Bone marrow smear
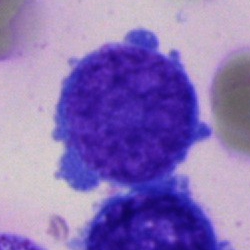 Blast cell.